Cropped around one cell · bone marrow aspirate smear · image size 250×250: 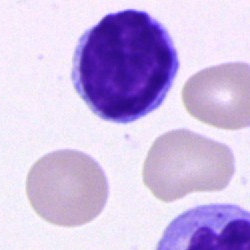
Cell — lymphocyte.